Cropped around one cell · bone marrow smear
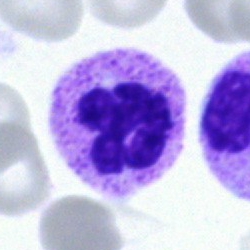 The cell shown is a segmented neutrophil.